Bone marrow smear; May-Grünwald-Giemsa stain: 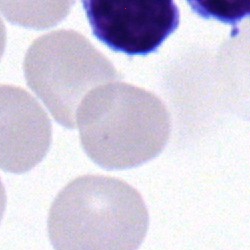

Morphological class — lymphocyte.